Bone marrow aspirate smear; May-Grünwald-Giemsa/Pappenheim stain — 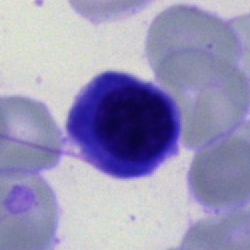
Impression — nucleated red cell.